Bone marrow smear — 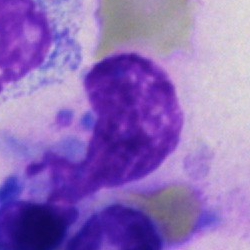This is an artefact.